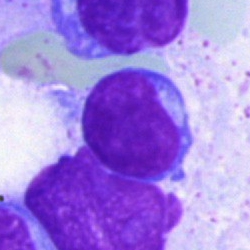Cell: lymphocyte.